May-Grünwald-Giemsa/Pappenheim stain; bone marrow smear — 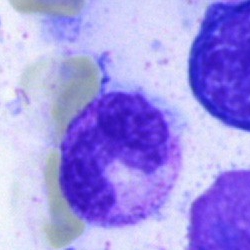The cell is neutrophil (band).